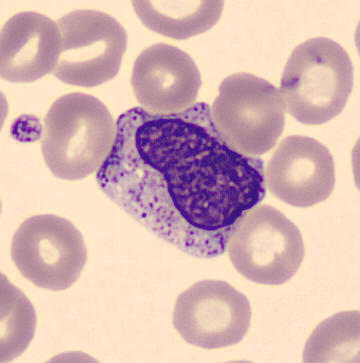The cell type is metamyelocyte. Peripheral blood smear.